Bone marrow smear.
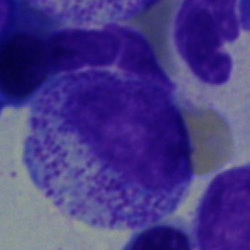 This is a myelocyte.